Bone marrow smear: 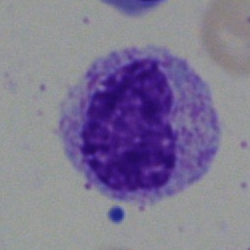
A metamyelocyte.